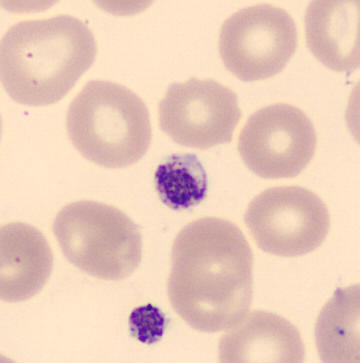Specimen: peripheral blood film.
Classification: platelet (thrombocyte).